Bone marrow smear; image size 250×250
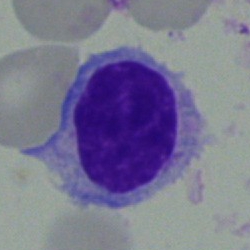{"cell_type": "lymphocyte", "lineage": "lymphoid"}